Bone marrow aspirate smear; 40× oil immersion; cropped around one cell.
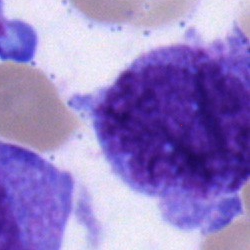 A blast.